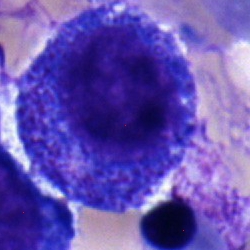 Bone marrow smear showing a promyelocyte.